Bone marrow smear — 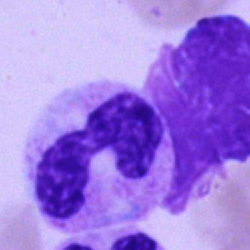

Specimen: bone marrow aspirate smear.
Classification: band-form neutrophil.
Lineage: myeloid.